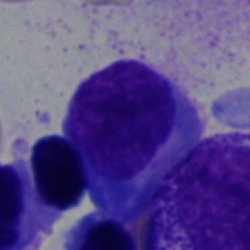
Morphology — plasma cell.